Romanowsky-stained · peripheral blood smear — 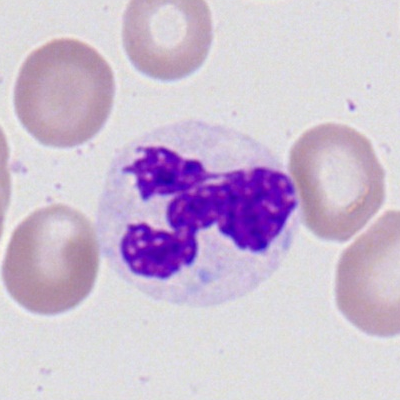The cell type is neutrophil (segmented).